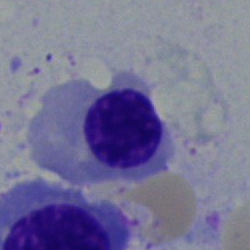 The cell type is erythroblast.